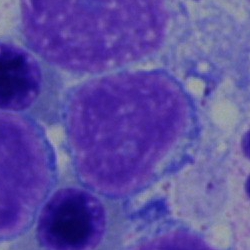

Cell = lymphocyte.